100× objective, oil immersion · peripheral blood smear:
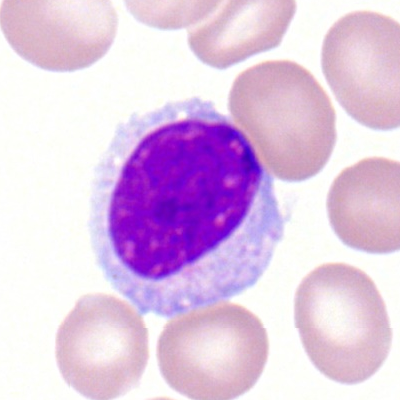Cell = lymphocyte.